Bone marrow smear
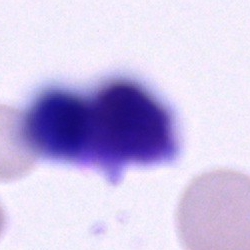
Cell: artifact.